Bone marrow smear. Single-cell crop.
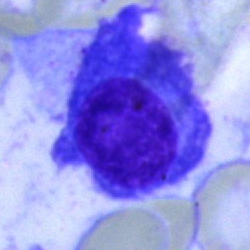{"cell_type": "plasma cell", "lineage": "lymphoid"}